Bone marrow aspirate smear:
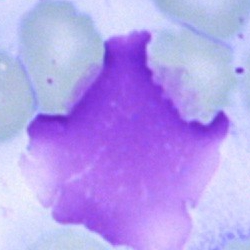
Morphological class — artifact.